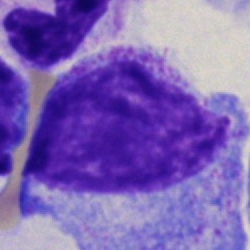 Specimen: bone marrow smear.
Cell: progranulocyte.